Bone marrow aspirate smear
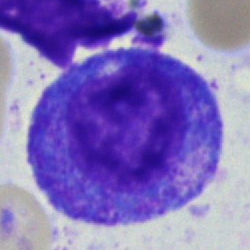
Metamyelocyte.